Cell of interest centered in the field. Peripheral blood film — 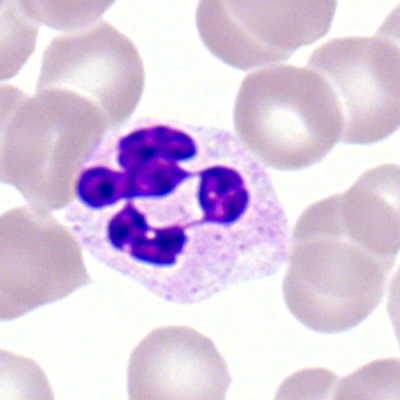 Morphology consistent with a polymorphonuclear neutrophil.